Field centered on one cell. Bone marrow smear: 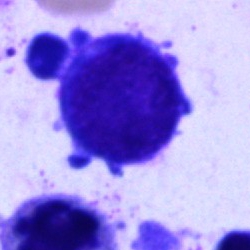

Classification = artifact.